Bone marrow smear
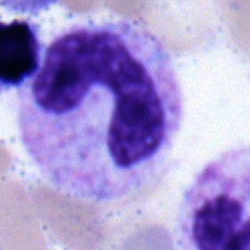
The cell shown is a band-form neutrophil.